Bone marrow aspirate smear
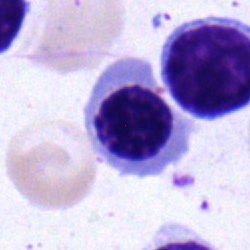 Classification = nucleated red blood cell.